250 by 250 pixels; bone marrow smear; May-Grünwald-Giemsa/Pappenheim stain.
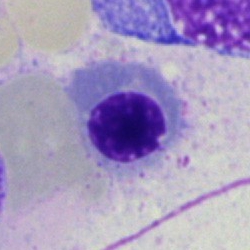 A nucleated red cell.